Bone marrow smear · May-Grünwald-Giemsa stain
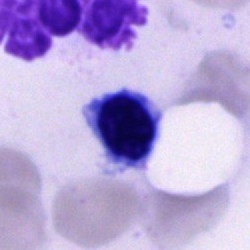
Q: What type of cell is this?
A: It is an unidentifiable cell.